Bone marrow aspirate smear:
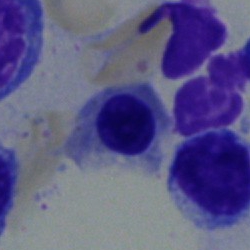

Morphological class = normoblast.